Bone marrow aspirate smear · brightfield microscopy, 40× oil immersion · May-Grünwald-Giemsa/Pappenheim stain — 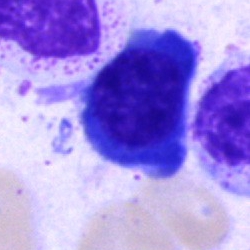
The cell shown is a normoblast.